Bone marrow aspirate smear.
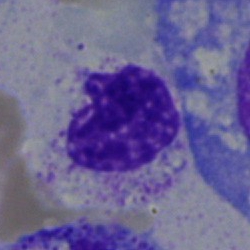 Specimen: bone marrow smear.
Cell type: segmented neutrophil.
Lineage: myeloid.